Bone marrow smear:
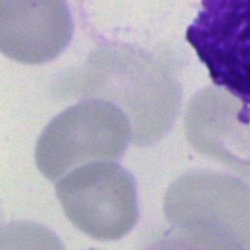Cell type: artefact.